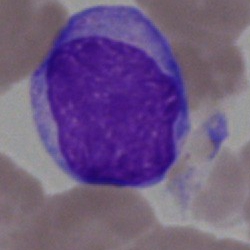 Morphological class = blast cell.